Bone marrow aspirate smear:
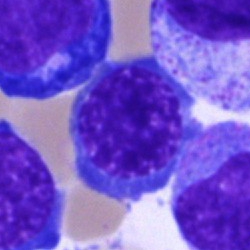

Q: What is the morphological classification of this cell?
A: This is a nucleated red blood cell.